Peripheral blood smear. 400×400 px.
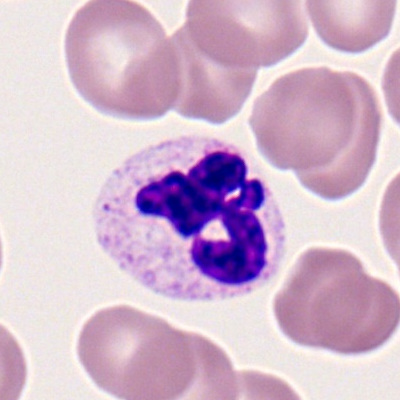 Morphology consistent with a segmented neutrophil.